Bone marrow smear; 250 by 250 pixels:
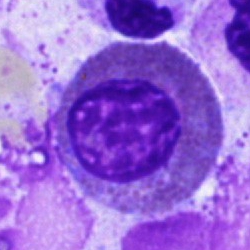 Specimen: bone marrow smear.
Cell type: eosinophil.